Bone marrow aspirate smear.
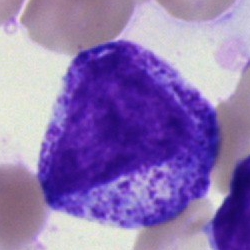

The cell shown is a progranulocyte.